Bone marrow smear; 40× oil immersion; 250 by 250 pixels: 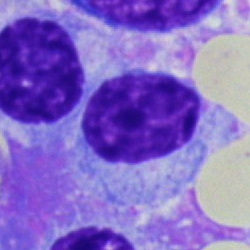 Cell at the center identified as a plasmacyte.